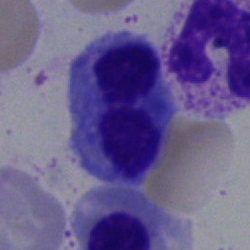 Cell type = erythroblast.